Bone marrow smear. May-Grünwald-Giemsa/Pappenheim stain. Brightfield, 40× oil-immersion objective
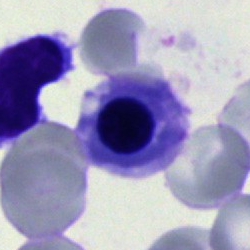Q: What type of cell is this?
A: A nucleated red cell.